Bone marrow smear; 250×250 px:
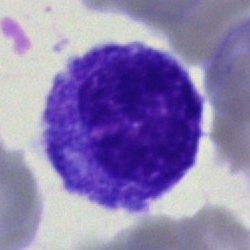
Morphology consistent with a promyelocyte.